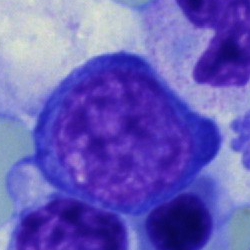

A normoblast.